Bone marrow smear: 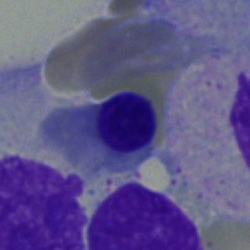

Cell type — nucleated red blood cell.